250×250 px. Bone marrow smear. Brightfield microscopy, 40× oil immersion: 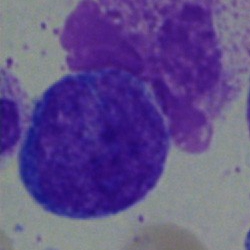
A blast cell.